Bone marrow aspirate smear: 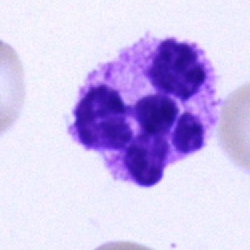Morphology consistent with a segmented neutrophil.